Brightfield, 40× oil-immersion objective · bone marrow smear — 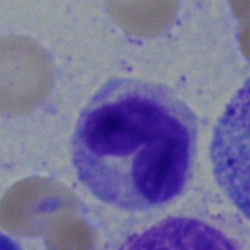 Classification — stab cell.